250×250 · bone marrow aspirate smear
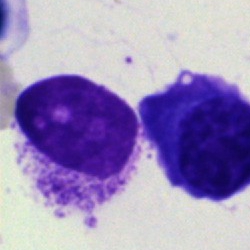 The cell shown is an artifact.